Bone marrow smear:
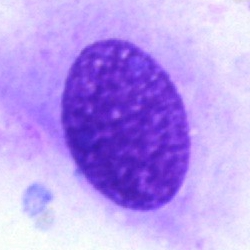

Q: What is shown here?
A: This is an artifact.